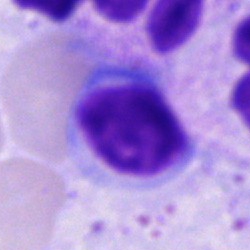 The cell shown is a lymphocyte.